40× objective, oil immersion. Bone marrow aspirate smear.
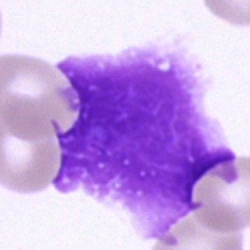 Artifact.